40× oil immersion; bone marrow aspirate smear; Pappenheim-stained
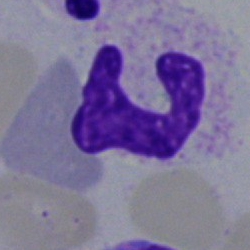 Q: What is the morphological classification of this cell?
A: This is a polymorphonuclear neutrophil.